Bone marrow smear: 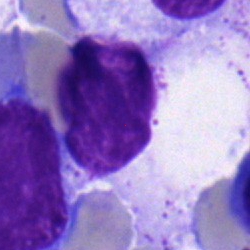
{"cell_type": "lymphocyte"}